250×250 · bone marrow smear: 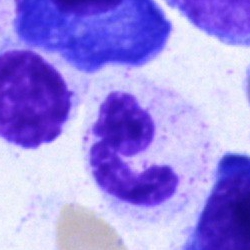

A segmented neutrophil.